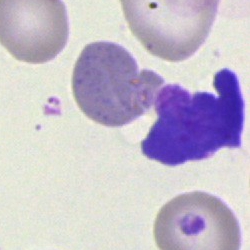

Impression → artifact.